Bone marrow aspirate smear — 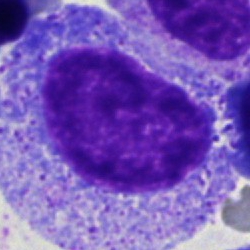

Progranulocyte.